250 by 250 pixels · bone marrow smear — 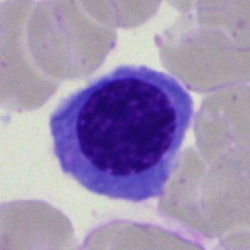Q: What is shown here?
A: A normoblast.